Bone marrow smear: 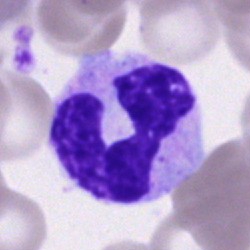
Specimen: bone marrow smear.
Cell type: segmented neutrophil.
Lineage: myeloid.